Bone marrow aspirate smear: 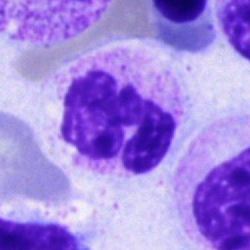
Specimen: bone marrow smear.
Classification: neutrophil (segmented).
Lineage: myeloid.